Bone marrow smear. Brightfield microscopy, 40× oil immersion.
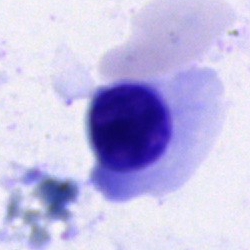 Cell type: normoblast.